Bone marrow smear; 250×250 px: 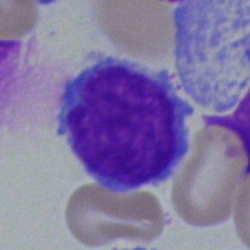
Morphology consistent with a lymphocyte.